Brightfield, 40× oil-immersion objective · bone marrow smear: 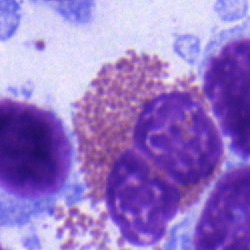Morphology — eosinophilic granulocyte.